Peripheral blood smear · 100× objective, oil immersion — 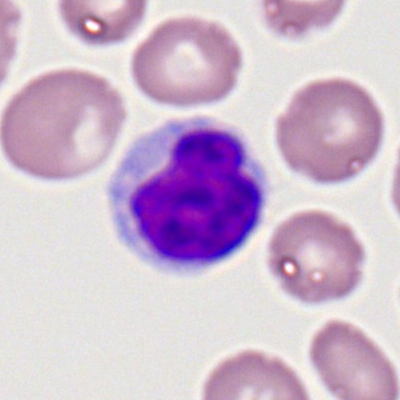
Classification: typical lymphocyte.